MGG-stained · bone marrow aspirate smear.
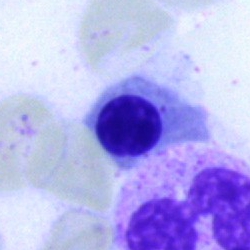

Q: What cell is this?
A: Nucleated red cell.